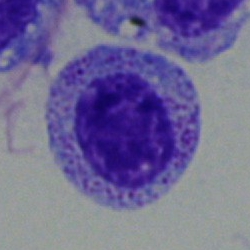Specimen: bone marrow aspirate smear.
Cell type: myelocyte.
Lineage: myeloid.